Bone marrow aspirate smear:
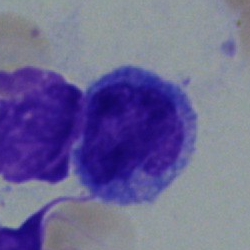Specimen: bone marrow aspirate smear.
Morphological class: monocyte.